Bone marrow smear.
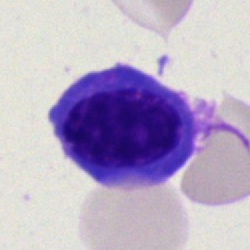{"cell_type": "nucleated red blood cell", "lineage": "erythroid"}